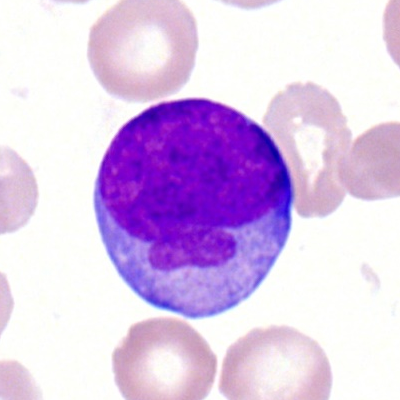 Q: What is the morphological classification of this cell?
A: This is a myeloblast.